Bone marrow smear
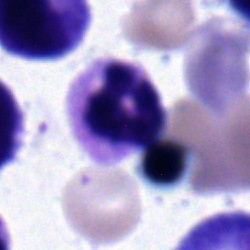 A myelocyte.